Bone marrow aspirate smear · 250 by 250 pixels · May-Grünwald-Giemsa/Pappenheim stain
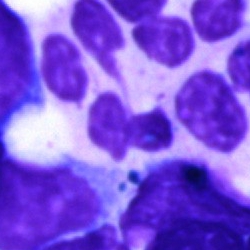
Cell type = neutrophil (segmented).